Bone marrow smear: 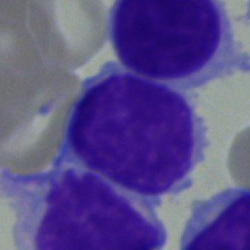

Classification = lymphocyte.